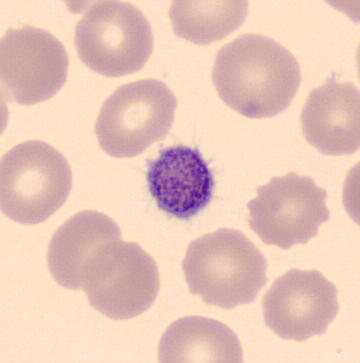 Image: Peripheral blood smear.

Morphology → platelet.